Peripheral blood film — 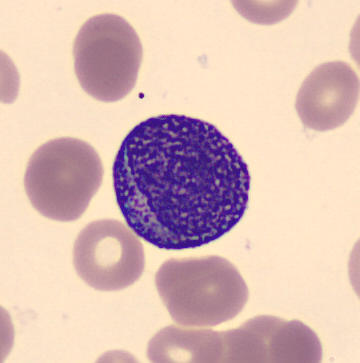 Showing a progranulocyte.